Bone marrow aspirate smear.
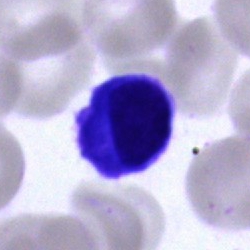 Q: What is the morphological classification of this cell?
A: Plasmacyte.